Bone marrow aspirate smear
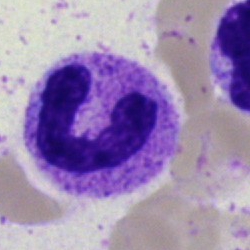 Morphological class: neutrophil (segmented).